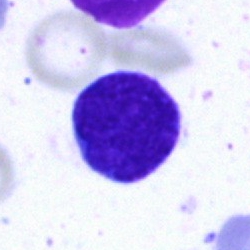

Q: Identify the cell.
A: A lymphocyte.